Bone marrow smear: 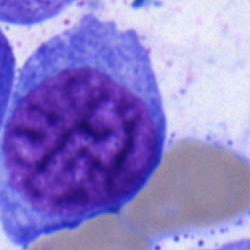
Q: What is the morphological classification of this cell?
A: Blast cell.